Bone marrow aspirate smear — 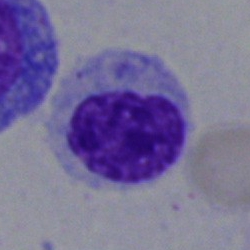

Impression — lymphocyte.